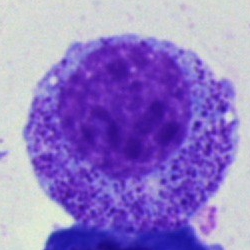
Classification = progranulocyte.